Pappenheim-stained. Bone marrow aspirate smear. Cropped around one cell: 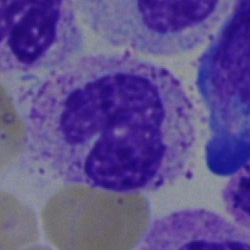
Specimen: bone marrow aspirate smear.
Cell type: band-form neutrophil.